Bone marrow aspirate smear.
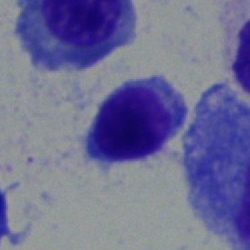
Classification — lymphocyte.